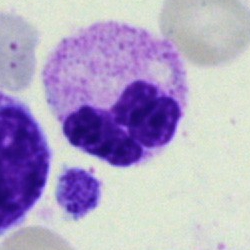 Bone marrow aspirate smear, cell at the center — neutrophil (segmented).